MGG-stained · bone marrow smear — 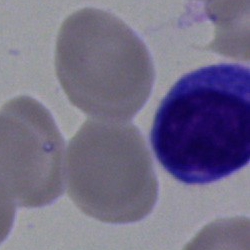
The morphological class is lymphocyte.